Peripheral blood smear.
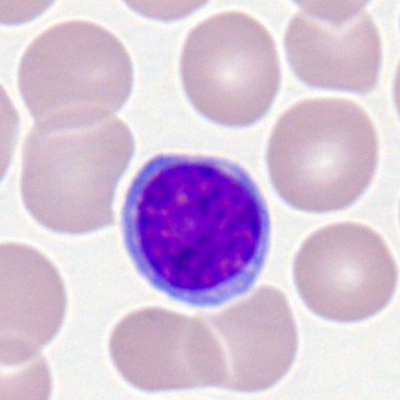

Cell at the center identified as a typical lymphocyte.